Bone marrow aspirate smear.
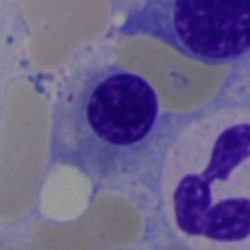 Q: What is shown here?
A: Nucleated red blood cell.